May-Grünwald-Giemsa/Pappenheim stain · bone marrow aspirate smear.
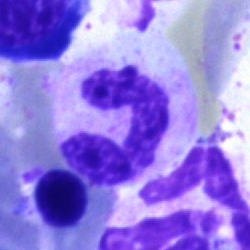

Cell at the center identified as a neutrophil (segmented).